Bone marrow smear — 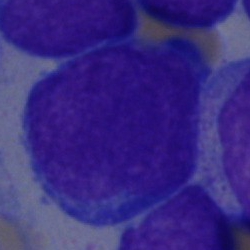

Morphology — blast cell.